Bone marrow smear · 250 by 250 pixels — 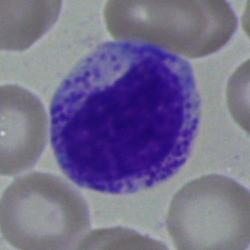Cell type = myelocyte.